MGG-stained; bone marrow smear; 250 by 250 pixels: 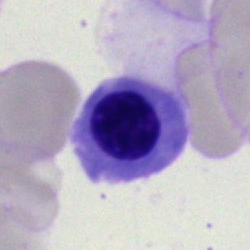 Morphology consistent with a nucleated red blood cell.